250×250; bone marrow aspirate smear; MGG-stained:
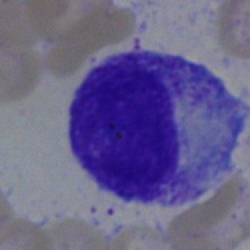

Specimen: bone marrow smear.
Morphological class: myelocyte.